Bone marrow smear
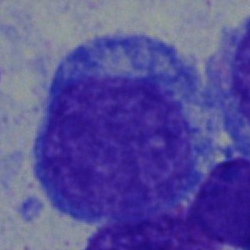

Cell — blast cell.